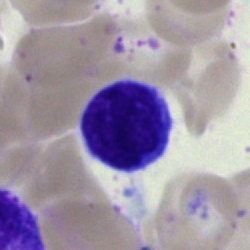Specimen: bone marrow aspirate smear.
Morphological class: lymphocyte.
Lineage: lymphoid.